Peripheral blood film.
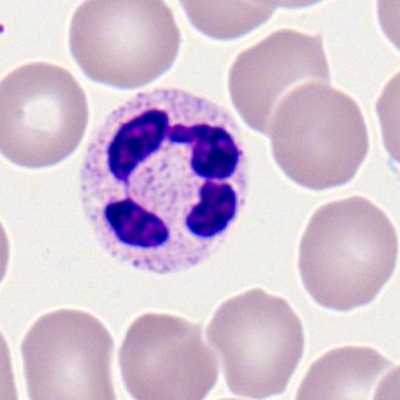Morphological class = polymorphonuclear neutrophil.